Bone marrow aspirate smear · cell of interest centered in the field
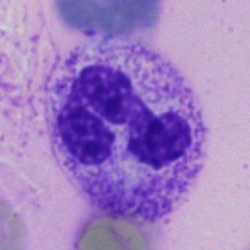 Specimen: bone marrow smear.
Morphological class: neutrophil (segmented).
Lineage: myeloid.